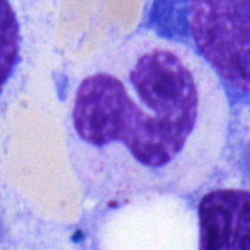
Single-cell crop from a bone marrow smear: stab cell.